Bone marrow aspirate smear
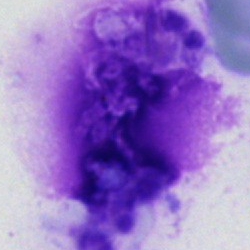 Q: What is shown here?
A: It is an artifact.